Bone marrow smear: 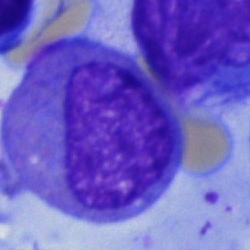

Morphology — blast.